250 by 250 pixels. Bone marrow smear
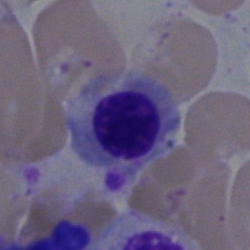 Morphology → nucleated red blood cell.